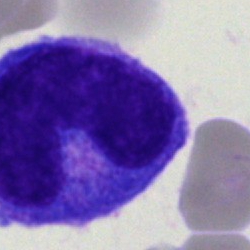

Q: What type of cell is this?
A: Monocyte.